Bone marrow smear:
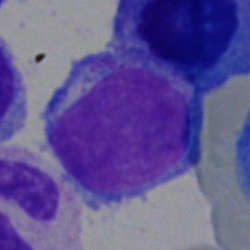 The cell is blast cell.